Bone marrow smear: 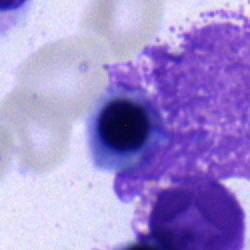

Specimen: bone marrow smear.
Morphological class: erythroblast.
Lineage: erythroid.